Bone marrow smear. 250×250 px: 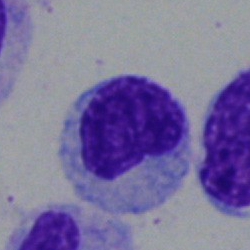
The cell shown is a myelocyte.